Bone marrow aspirate smear:
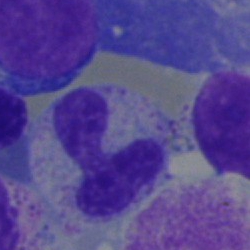
A neutrophil (band).